Bone marrow smear. May-Grünwald-Giemsa stain. Single-cell crop:
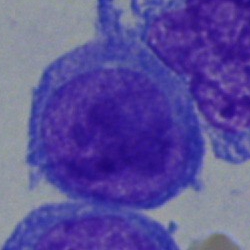
Specimen: bone marrow smear.
Cell: blast cell.